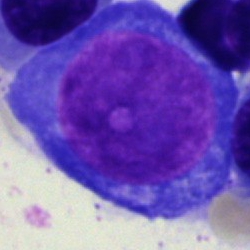

Proerythroblast.